May-Grünwald-Giemsa stain · bone marrow aspirate smear
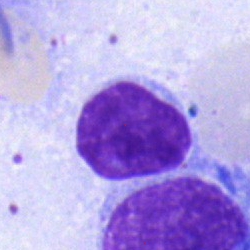 Q: What cell is this?
A: It is a lymphocyte.